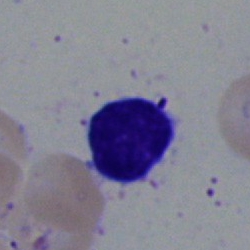 Impression — lymphocyte.